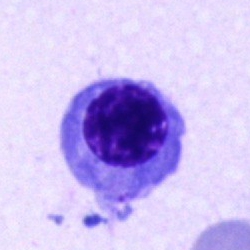
Nucleated red blood cell.